Cell of interest centered in the field; MGG stain; peripheral blood smear — 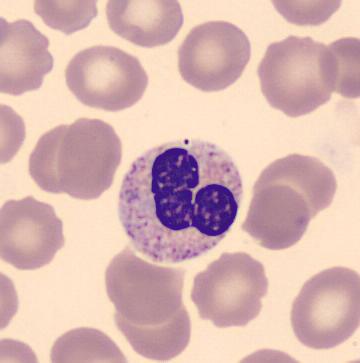
Showing a band-form neutrophil.